Pappenheim-stained. Bone marrow aspirate smear.
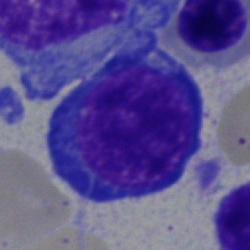Q: Identify the cell.
A: This is a pronormoblast.